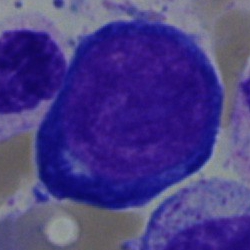 The cell type is pronormoblast.